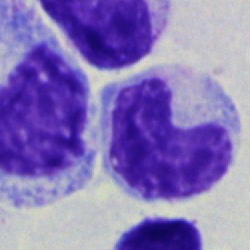Q: Identify the cell.
A: A myelocyte.